Bone marrow aspirate smear:
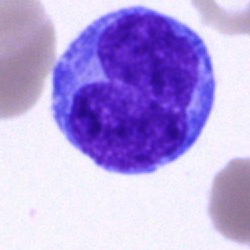 Q: Identify the cell.
A: This is a blast cell.